250×250 px. Bone marrow aspirate smear — 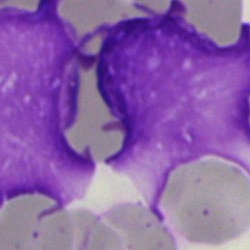

The cell shown is an artifact.